Bone marrow aspirate smear:
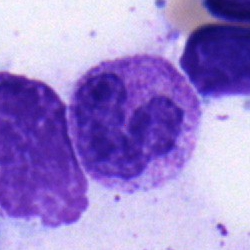
Showing a band-form neutrophil.